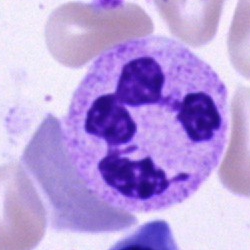

Single-cell crop from a bone marrow smear: segmented neutrophil.